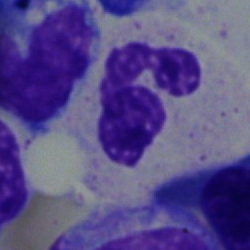

Cell — segmented neutrophil.